Bone marrow aspirate smear · single-cell crop.
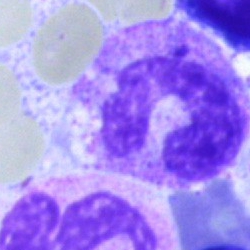

The cell is stab cell.